40× objective, oil immersion. Bone marrow smear:
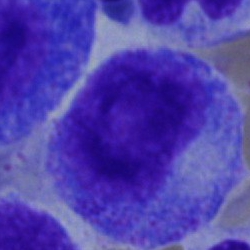The classification is progranulocyte.